Bone marrow smear; 250×250 px; brightfield microscopy, 40× oil immersion:
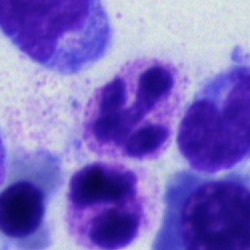
Classification — neutrophil (segmented).